Bone marrow aspirate smear:
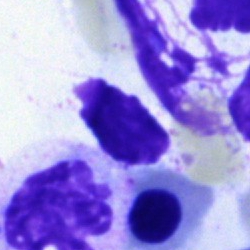
{"cell_type": "artifact"}